Bone marrow smear. Single-cell crop
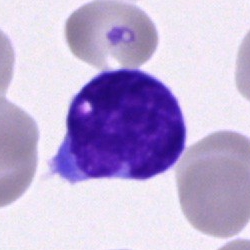Q: What type of cell is this?
A: A lymphocyte.